Bone marrow smear · May-Grünwald-Giemsa/Pappenheim stain:
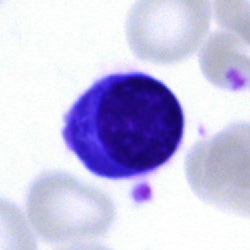 Morphology → lymphocyte.